Peripheral blood smear — 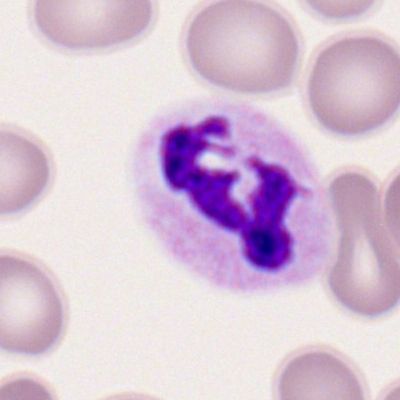
Cell = neutrophil (segmented).